Cell of interest centered in the field · bone marrow aspirate smear
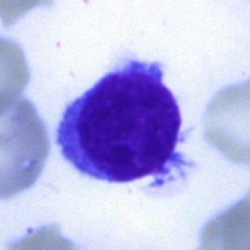

The morphological class is lymphocyte.